Bone marrow smear:
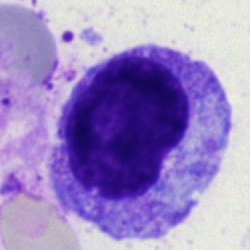
Morphological class: metamyelocyte.